Bone marrow aspirate smear.
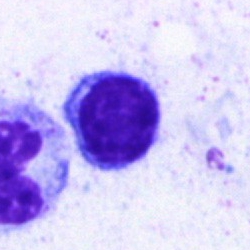

The classification is lymphocyte.